Single-cell crop; bone marrow smear.
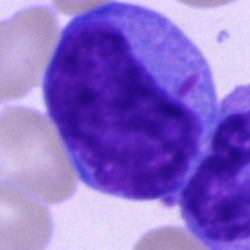Q: Identify the cell.
A: Blast cell.